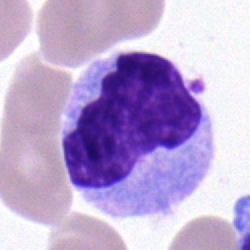

Impression — monocyte.